Bone marrow smear; brightfield microscopy, 40× oil immersion; May-Grünwald-Giemsa/Pappenheim stain
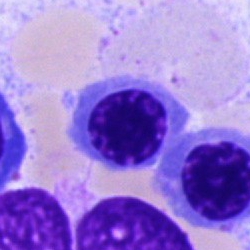 Cell — nucleated red cell.